Brightfield microscopy, 40× oil immersion; May-Grünwald-Giemsa/Pappenheim stain; bone marrow smear
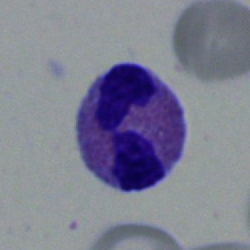Specimen: bone marrow smear.
Classification: eosinophilic granulocyte.
Lineage: myeloid.